Single-cell crop; bone marrow smear; 250×250
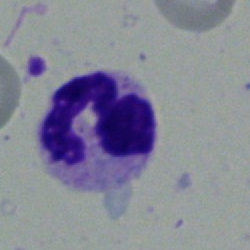 Morphological class: neutrophil (segmented).